Bone marrow smear: 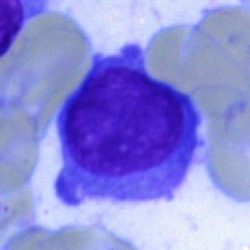
The cell type is plasma cell.